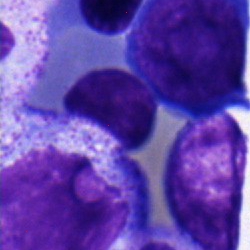 Classification = nucleated red cell.